Bone marrow smear
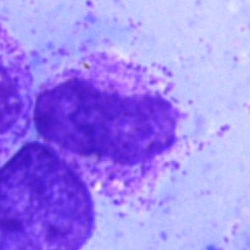

Morphology — band-form neutrophil.